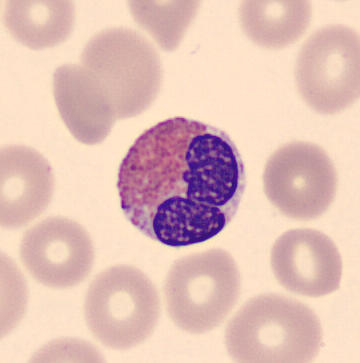

Acquisition: MGG stain · peripheral blood smear · cell of interest centered in the field.

Cell at the center identified as an eosinophilic granulocyte.